Cell of interest centered in the field · brightfield microscopy, 40× oil immersion · bone marrow smear:
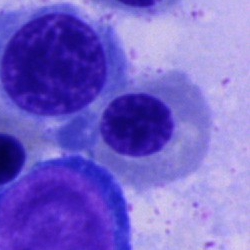

Impression — nucleated red cell.